40× objective, oil immersion · bone marrow aspirate smear: 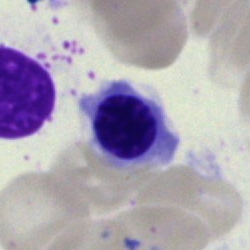 Q: What is the morphological classification of this cell?
A: Erythroblast.